Bone marrow aspirate smear — 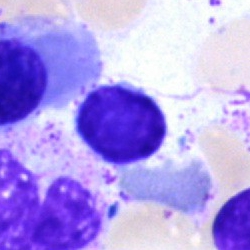
Cell — lymphocyte.